Image size 250×250; bone marrow smear.
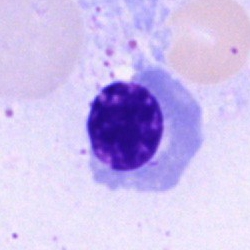 Classification: erythroblast.